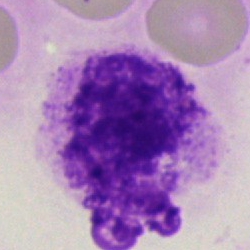 Q: What is shown here?
A: It is an artifact.